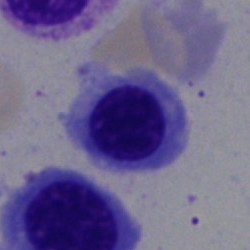 The cell shown is a normoblast.